Peripheral blood film:
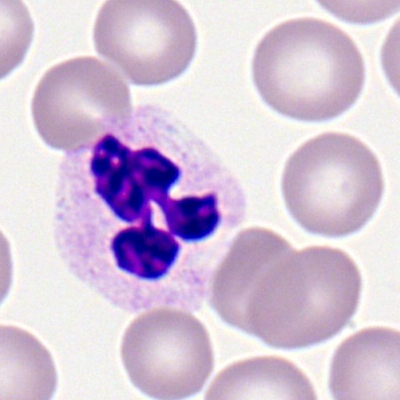
Showing a polymorphonuclear neutrophil.